Bone marrow aspirate smear · MGG-stained
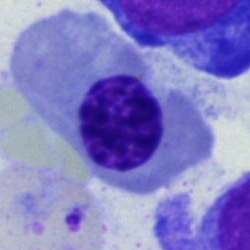
Q: What cell is this?
A: It is an erythroblast.